Bone marrow aspirate smear — 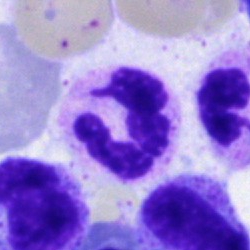

Impression → polymorphonuclear neutrophil.